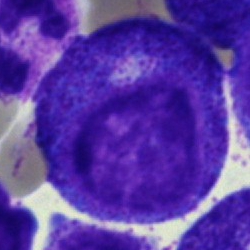

Bone marrow smear showing a progranulocyte.